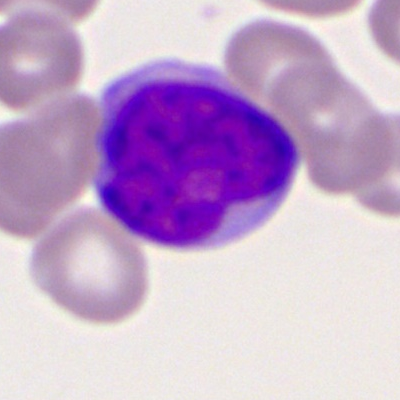 The classification is myeloid blast.